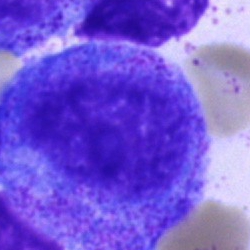

A promyelocyte on a bone marrow smear.